Bone marrow smear: 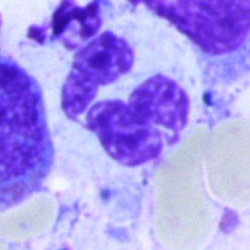

Morphology consistent with a segmented neutrophil.